Brightfield microscopy, 40× oil immersion; bone marrow aspirate smear; May-Grünwald-Giemsa/Pappenheim stain:
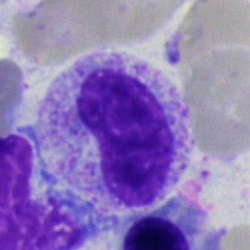
Morphological class — metamyelocyte.